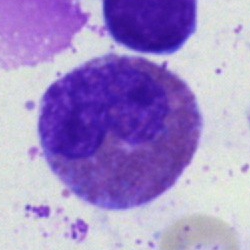 Q: What is shown here?
A: It is an eosinophilic granulocyte.